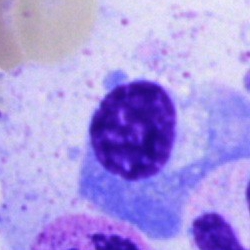
Single-cell crop from a bone marrow smear: plasmacyte.